Bone marrow aspirate smear.
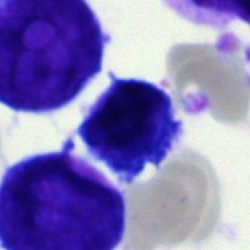

Morphology consistent with an unidentifiable cell.